Bone marrow aspirate smear — 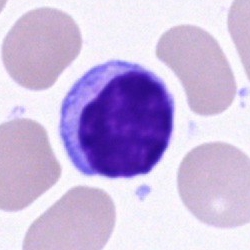

Cell = lymphocyte.